Cropped around one cell. Bone marrow smear:
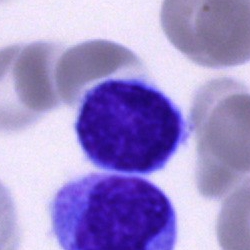
Cell at the center identified as a lymphocyte.